Bone marrow smear. MGG-stained — 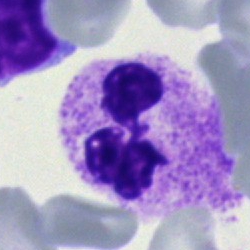
This is a segmented neutrophil.